Single-cell crop; peripheral blood smear; brightfield, 100× oil-immersion objective:
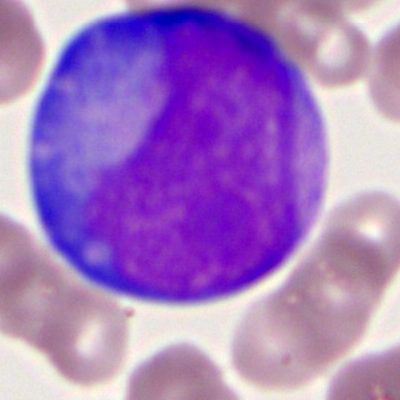
Morphology — promyelocyte.